Bone marrow aspirate smear · 40× oil immersion · Pappenheim-stained
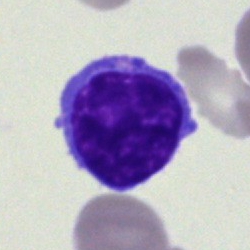 Morphology consistent with a lymphocyte.